Bone marrow aspirate smear — 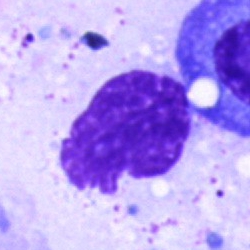 Specimen: bone marrow smear.
Cell type: artefact.